Peripheral blood film:
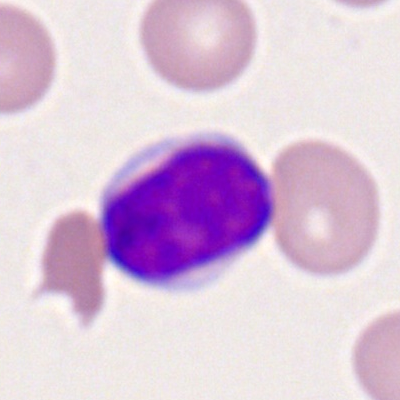

Cell = lymphocyte.